Bone marrow aspirate smear · cropped around one cell
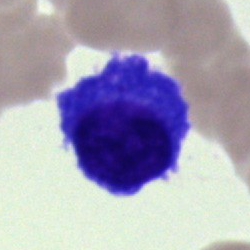 This is a plasma cell.